Bone marrow smear
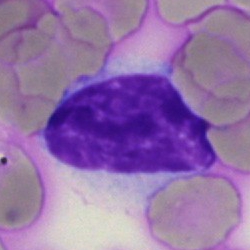

Showing a lymphocyte.